Image size 250×250. Bone marrow aspirate smear — 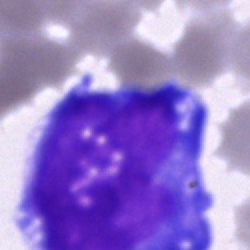

This is a blast.